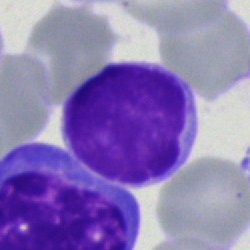 A lymphocyte on a bone marrow smear.